Bone marrow aspirate smear
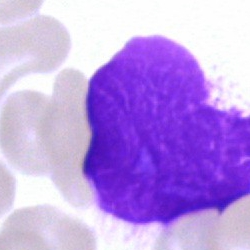 The cell shown is an artefact.